Bone marrow aspirate smear.
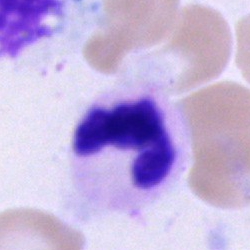The cell is segmented neutrophil.